250×250 px. 40× oil immersion. Bone marrow aspirate smear:
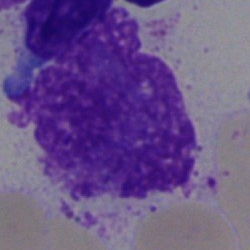Cell at the center identified as an artifact.